Bone marrow aspirate smear:
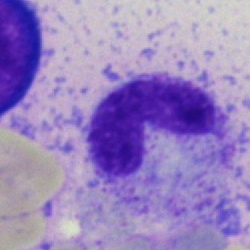 Morphology — neutrophil (band).